Bone marrow smear — 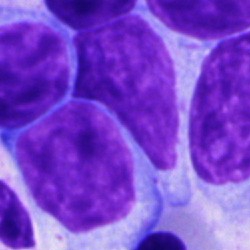 Specimen: bone marrow smear.
Cell: lymphocyte.
Lineage: lymphoid.